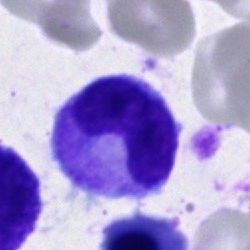

Q: Which cell type is shown here?
A: This is a band-form neutrophil.